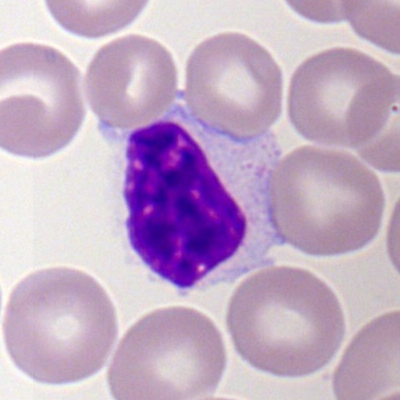Classification: typical lymphocyte.